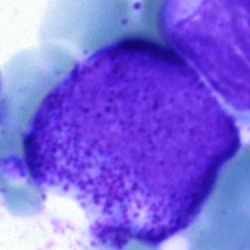 Cell at the center identified as a progranulocyte.